Bone marrow aspirate smear · 250×250: 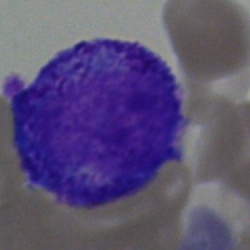

Q: What type of cell is this?
A: This is a progranulocyte.